250 by 250 pixels · bone marrow smear — 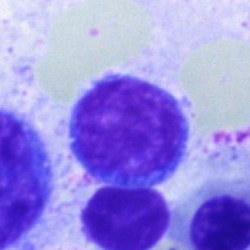
Classification = lymphocyte.